Peripheral blood film: 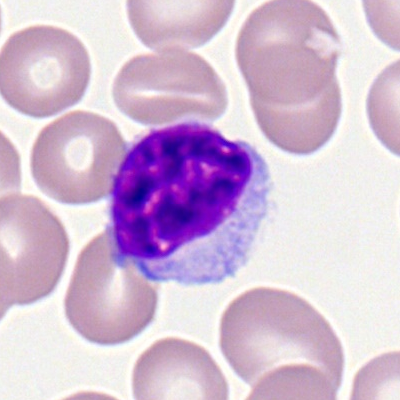

Morphological class: typical lymphocyte.